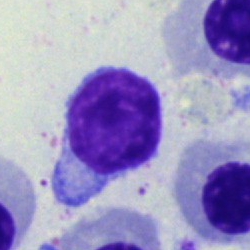Bone marrow aspirate smear, cell at the center — lymphocyte.